Bone marrow aspirate smear
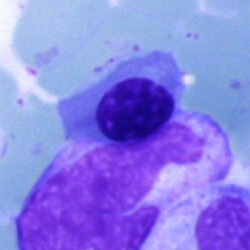

Nucleated red cell.